May-Grünwald-Giemsa stain; bone marrow aspirate smear; brightfield microscopy, 40× oil immersion.
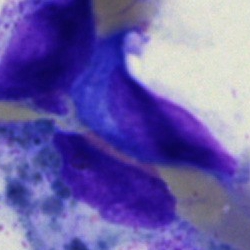Q: What is shown here?
A: A plasmacyte.